250 by 250 pixels; bone marrow aspirate smear:
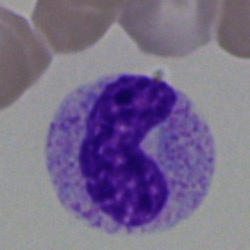
Q: What is the morphological classification of this cell?
A: A band neutrophil.